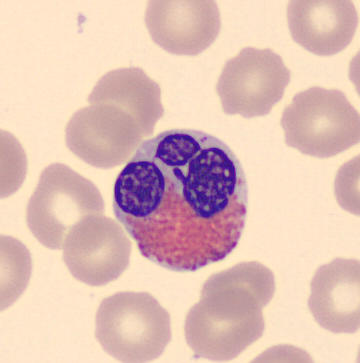

Cell type = eosinophilic granulocyte. Image: Peripheral blood film.